Cropped around one cell · bone marrow smear: 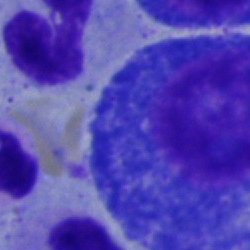 Cell at the center identified as a progranulocyte.